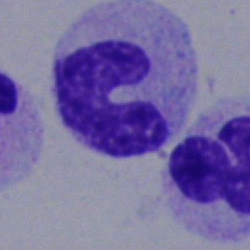The classification is band neutrophil.